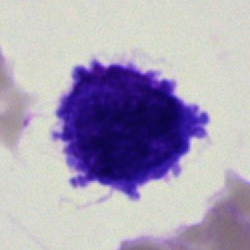

Q: What type of cell is this?
A: A blast.